Bone marrow smear: 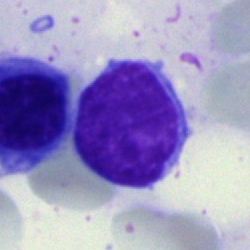Cell — lymphocyte.